Image size 250×250 · bone marrow smear:
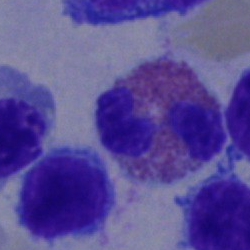 The cell is eosinophil.